Bone marrow aspirate smear · cell of interest centered in the field · Pappenheim-stained
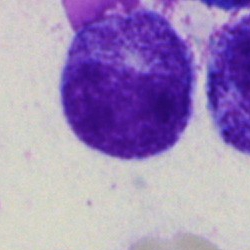

Morphology consistent with a promyelocyte.